Bone marrow aspirate smear.
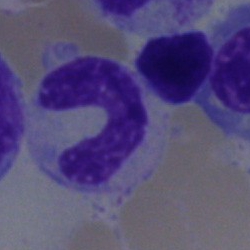 Specimen: bone marrow aspirate smear.
Cell type: band-form neutrophil.
Lineage: myeloid.